Bone marrow smear — 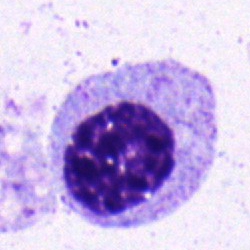 Showing a myelocyte.